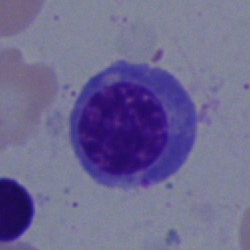 The morphological class is nucleated red blood cell.